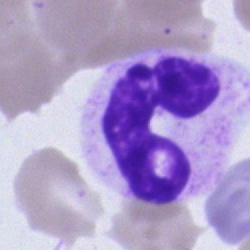{"cell_type": "band neutrophil", "lineage": "myeloid"}